Bone marrow aspirate smear. 250×250. May-Grünwald-Giemsa stain: 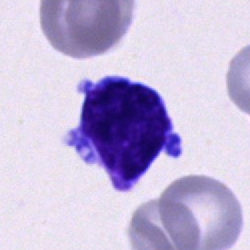 Cell at the center identified as a blast.